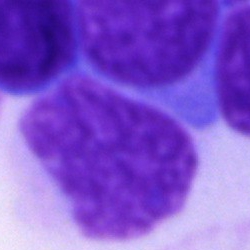
Morphology consistent with an artifact.